40× oil immersion · bone marrow aspirate smear.
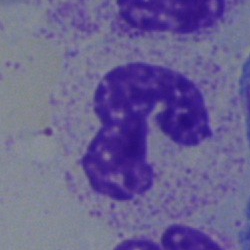 This is a neutrophil (band).